Bone marrow aspirate smear; May-Grünwald-Giemsa stain
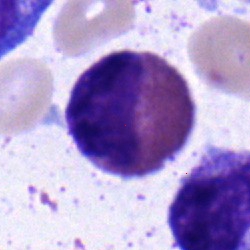
Morphology — eosinophil.